Bone marrow smear. 250 by 250 pixels. Single-cell crop.
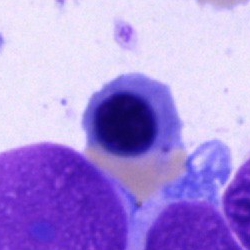The morphological class is normoblast.